Bone marrow aspirate smear:
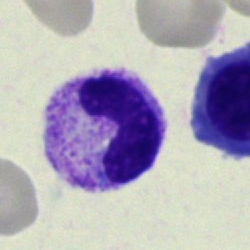A band neutrophil.